Field centered on one cell; bone marrow smear:
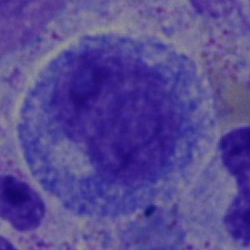Morphology — promyelocyte.